40× oil immersion · bone marrow smear
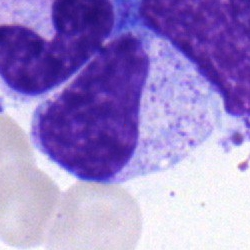

Cell at the center identified as a myelocyte.